Bone marrow aspirate smear · 250×250 · May-Grünwald-Giemsa stain — 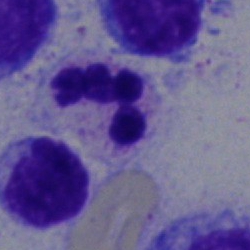

Specimen: bone marrow smear.
Morphological class: polymorphonuclear neutrophil.
Lineage: myeloid.